Peripheral blood smear:
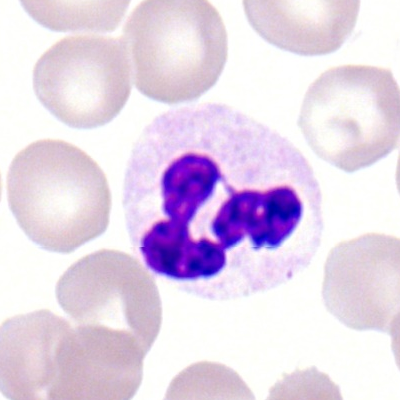

Cell = neutrophil (segmented).